Peripheral blood smear
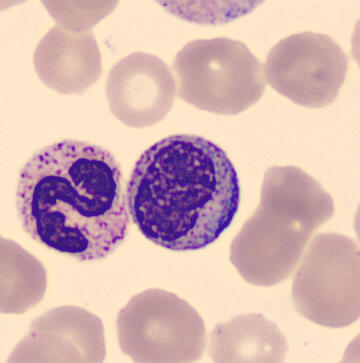Specimen: peripheral blood film.
Cell: myelocyte.